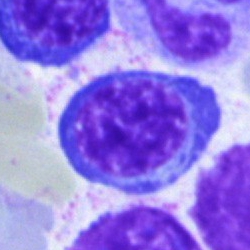

Impression → nucleated red blood cell.